Brightfield microscopy, 40× oil immersion · bone marrow aspirate smear.
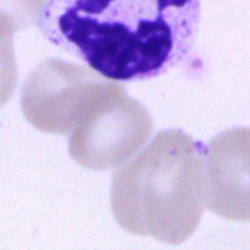
The cell type is polymorphonuclear neutrophil.